Bone marrow smear; 250 by 250 pixels.
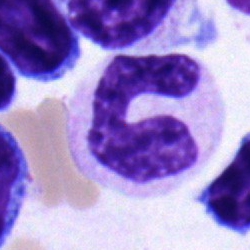 Morphology consistent with a stab cell.